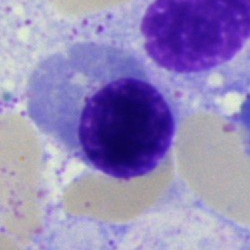

Morphological class — erythroblast.